Bone marrow smear. 250×250
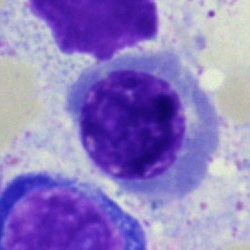
Nucleated red blood cell.